Bone marrow smear.
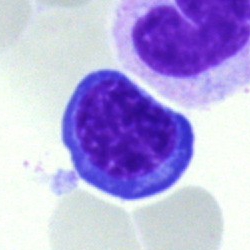Q: Which cell type is shown here?
A: A nucleated red cell.